May-Grünwald-Giemsa stain; bone marrow aspirate smear:
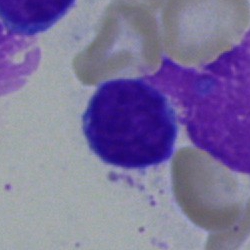Morphology — lymphocyte.